Cell of interest centered in the field; bone marrow aspirate smear — 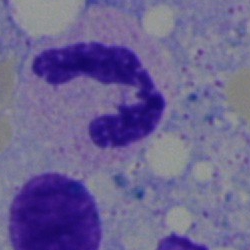
Showing a segmented neutrophil.